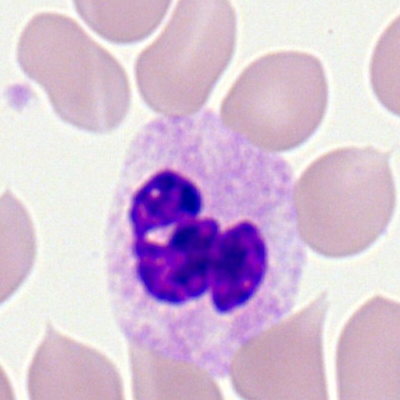
Cell at the center identified as a polymorphonuclear neutrophil.